Bone marrow aspirate smear.
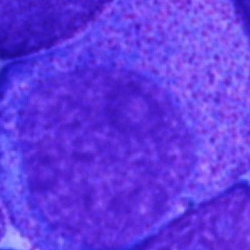 Q: Identify the cell.
A: Progranulocyte.